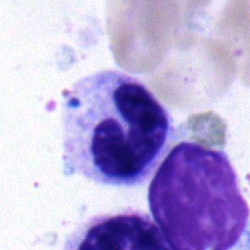

{"cell_type": "band-form neutrophil", "lineage": "myeloid"}